Bone marrow smear
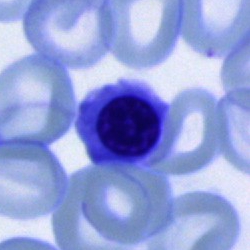Morphological class = normoblast.